Bone marrow smear; image size 250×250:
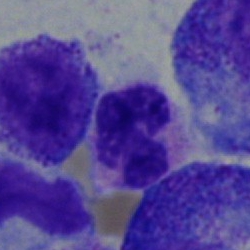 Specimen: bone marrow aspirate smear.
Cell: neutrophil (segmented).
Lineage: myeloid.